May-Grünwald-Giemsa/Pappenheim stain. Bone marrow smear:
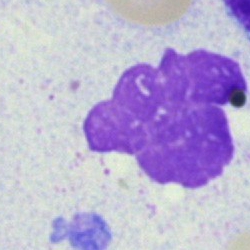Q: What is shown here?
A: Artefact.